Bone marrow aspirate smear.
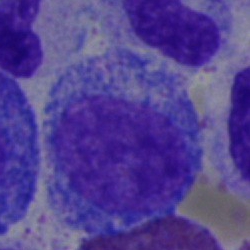The cell shown is a progranulocyte.